Peripheral blood smear
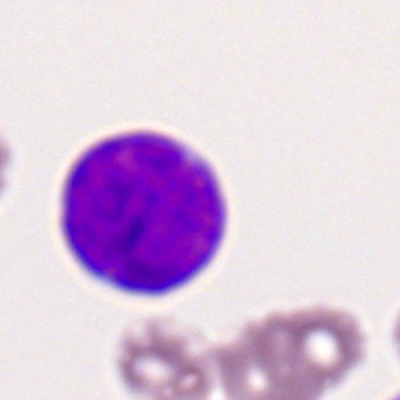 Specimen: peripheral blood film.
Cell: myeloblast.
Lineage: myeloid.